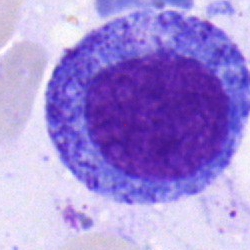
The classification is promyelocyte.